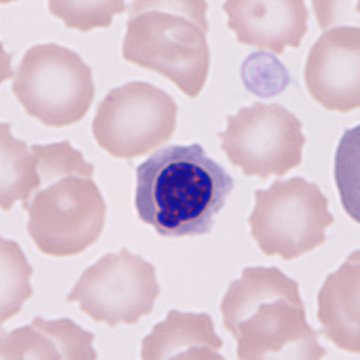
Morphological class: nucleated red blood cell.